Bone marrow aspirate smear · image size 250×250 · 40× objective, oil immersion
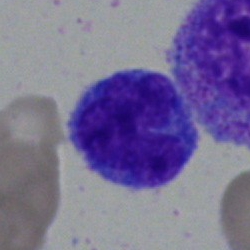

Cell type = monocyte.